Cell of interest centered in the field. Bone marrow aspirate smear.
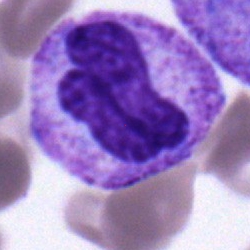
This is a stab cell.